Brightfield microscopy, 40× oil immersion. Bone marrow smear — 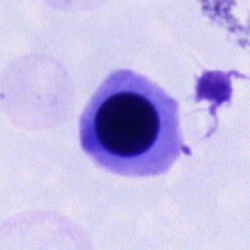 Q: Which cell type is shown here?
A: Unidentifiable cell.